Bone marrow smear: 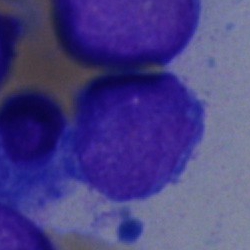
Morphology → blast.